Bone marrow aspirate smear
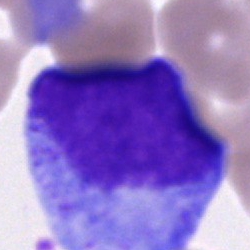The cell shown is a progranulocyte.